Bone marrow aspirate smear
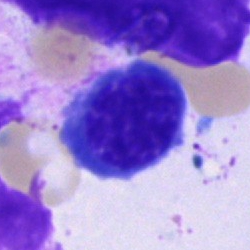

The morphological class is nucleated red cell.